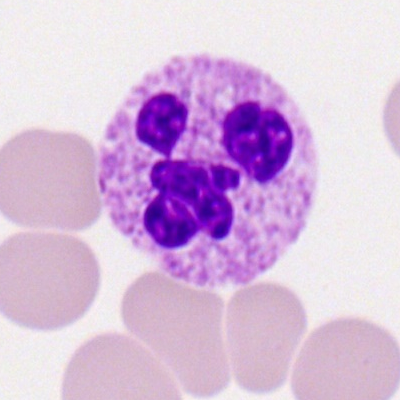
Q: What is shown here?
A: Polymorphonuclear neutrophil.